Bone marrow smear:
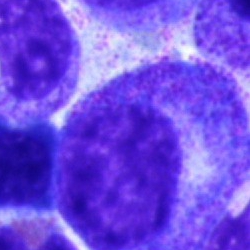Q: Which cell type is shown here?
A: A progranulocyte.